Bone marrow smear
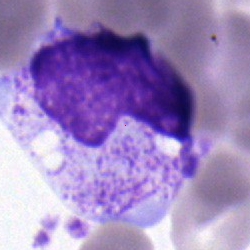

The cell shown is a metamyelocyte.